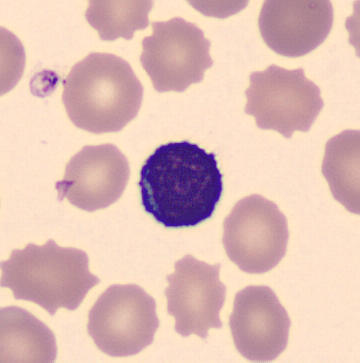
Lymphocyte.
Image: Peripheral blood film.